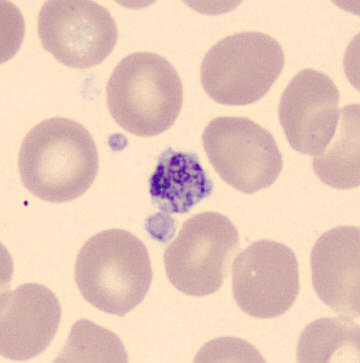

Morphological class = platelet.

Preparation: CellaVision DM96 digital cell image. Peripheral blood film.